Bone marrow aspirate smear:
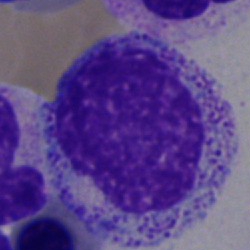Q: What is the morphological classification of this cell?
A: It is a myelocyte.